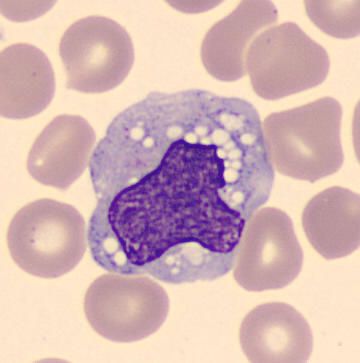
Cell at the center identified as a monocyte. Acquisition: Peripheral blood film.